Peripheral blood film — 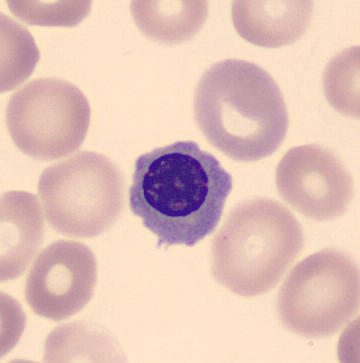Specimen: peripheral blood smear.
Cell type: normoblast.
Lineage: erythroid.